Bone marrow smear:
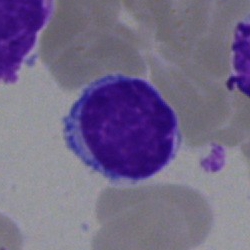Specimen: bone marrow aspirate smear.
Cell: lymphocyte.